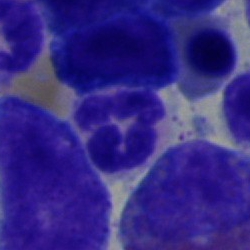 Q: Which cell type is shown here?
A: A polymorphonuclear neutrophil.